Bone marrow aspirate smear: 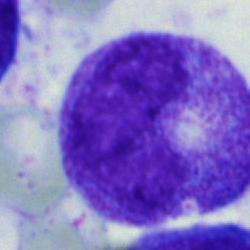

Q: Identify the cell.
A: It is a progranulocyte.